Peripheral blood smear:
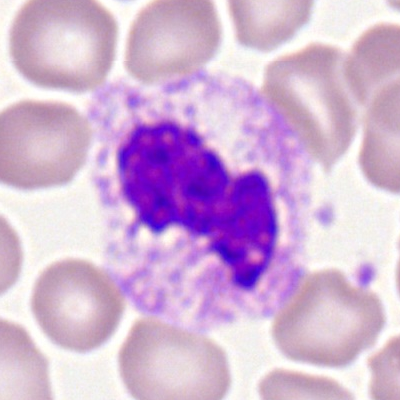

Q: Identify the cell.
A: It is a neutrophil (segmented).